Bone marrow smear:
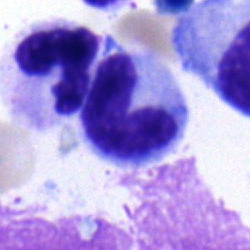Cell type = monocyte.